Bone marrow smear · field centered on one cell
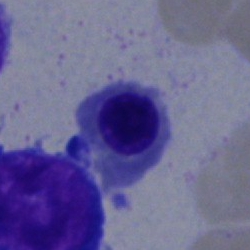

Morphology consistent with an erythroblast.